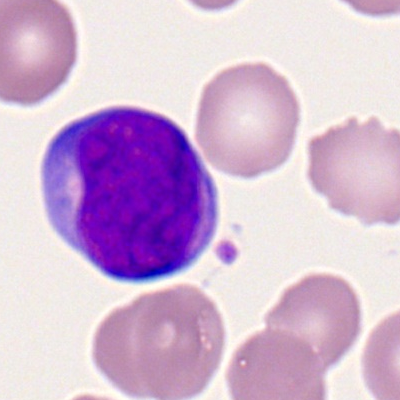

Showing a myeloid blast.